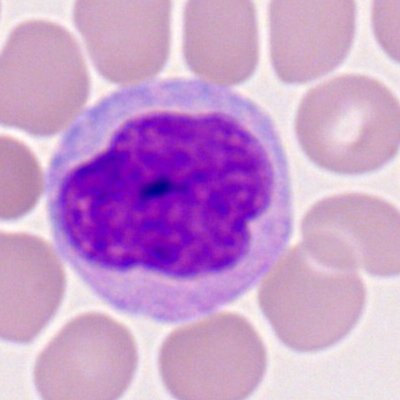

The classification is monocyte.